Bone marrow smear. Cell of interest centered in the field.
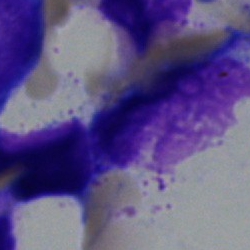
Q: What is shown here?
A: Artifact.